Bone marrow smear. Cell of interest centered in the field — 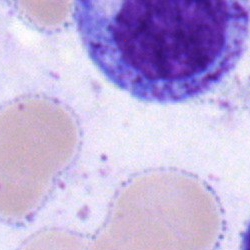Q: What cell is this?
A: Promyelocyte.